Bone marrow smear — 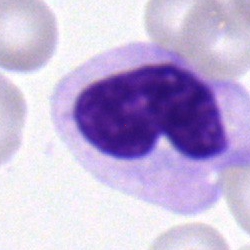
Cell at the center identified as a metamyelocyte.